Bone marrow smear: 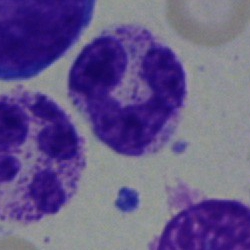Specimen: bone marrow smear.
Cell type: neutrophil (segmented).
Lineage: myeloid.